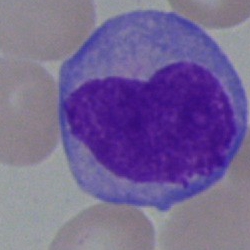
Bone marrow smear showing a monocyte.